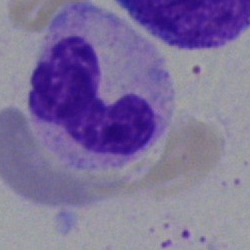Cell type — band neutrophil.